Bone marrow smear
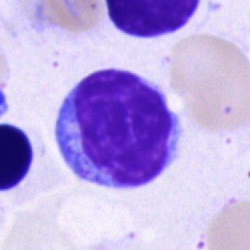Cell type — lymphocyte.